Bone marrow aspirate smear: 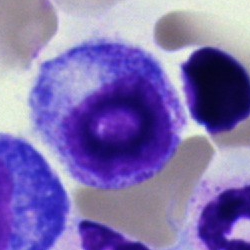
Cell = myelocyte.